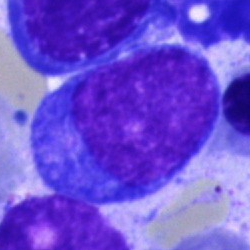 Impression → proerythroblast.